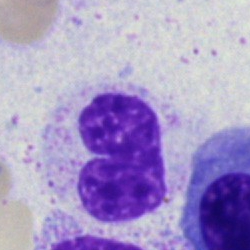
Morphology consistent with a neutrophil (band).